Bone marrow smear · May-Grünwald-Giemsa stain · single-cell crop
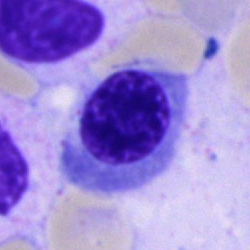
Specimen: bone marrow smear.
Cell type: erythroblast.
Lineage: erythroid.